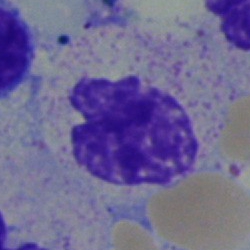

Polymorphonuclear neutrophil.